MGG-stained · brightfield microscopy, 40× oil immersion · bone marrow smear: 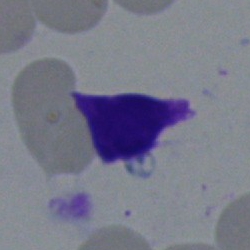
Morphological class — lymphocyte.